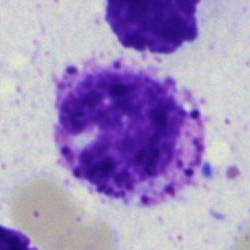
Cell at the center identified as a basophil.